Field centered on one cell · brightfield, 40× oil-immersion objective · bone marrow smear: 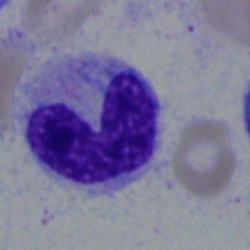
The morphological class is neutrophil (band).